250 by 250 pixels; bone marrow smear.
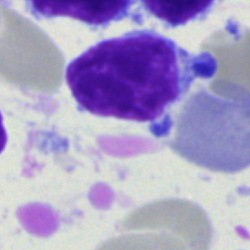 Cell = lymphocyte.